Bone marrow aspirate smear.
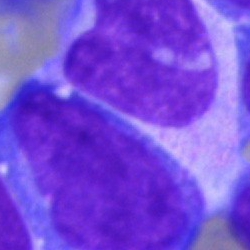

Cell: blast.